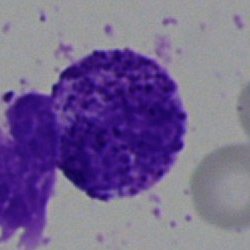 Cell type — basophilic granulocyte.